Bone marrow aspirate smear.
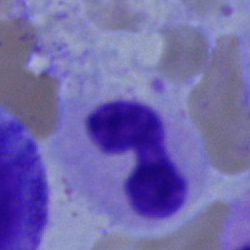
Morphological class — stab cell.